40× objective, oil immersion; bone marrow aspirate smear; May-Grünwald-Giemsa stain:
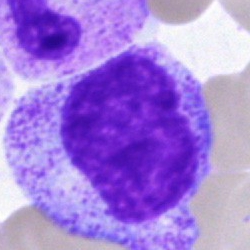
Cell at the center identified as a promyelocyte.